Single-cell crop; 40× oil immersion; bone marrow smear.
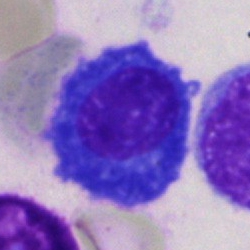The cell type is plasma cell.